May-Grünwald-Giemsa/Pappenheim stain · bone marrow smear.
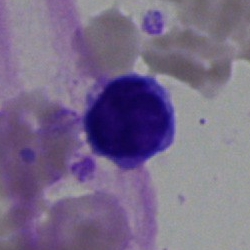

Specimen: bone marrow smear.
Morphological class: lymphocyte.
Lineage: lymphoid.